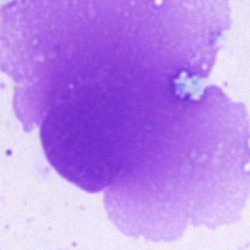This is an artefact.